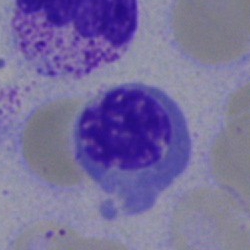Morphological class — normoblast.